Bone marrow aspirate smear
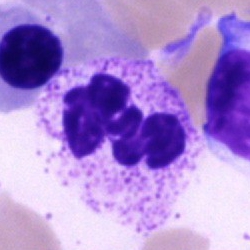 Specimen: bone marrow aspirate smear.
Morphological class: segmented neutrophil.